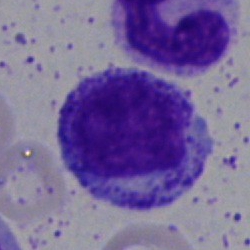

Cell at the center identified as a myelocyte.